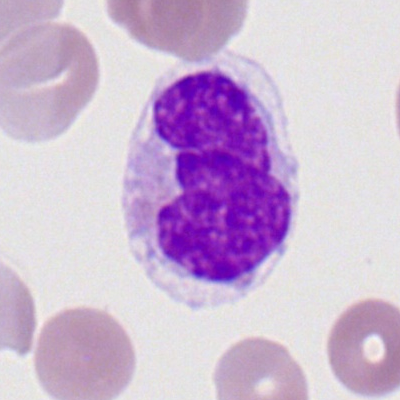Morphology — monocyte.